Pappenheim-stained. Bone marrow smear. Single-cell crop.
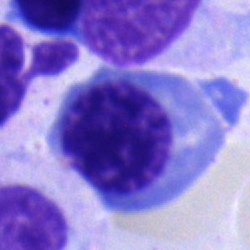Morphological class = nucleated red cell.